Bone marrow aspirate smear.
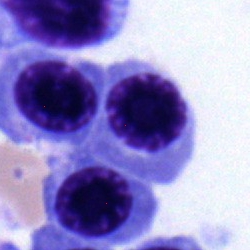

The classification is normoblast.